Bone marrow aspirate smear
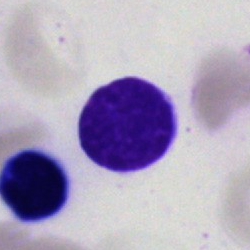 Cell at the center identified as a lymphocyte.